Bone marrow smear
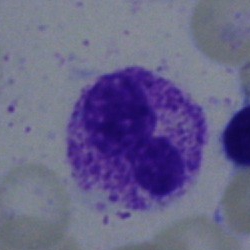 Neutrophil (segmented).